40× oil immersion · bone marrow aspirate smear.
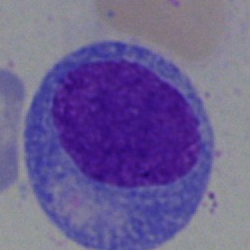
Cell — promyelocyte.